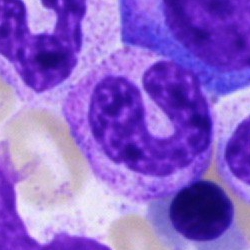 Cell — stab cell.